Bone marrow smear — 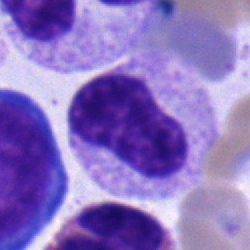
Classification = metamyelocyte.